Image size 250×250; bone marrow aspirate smear.
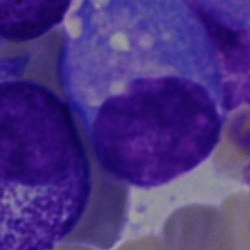Morphology — plasma cell.